Bone marrow smear: 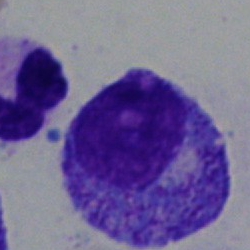

Morphology consistent with a promyelocyte.